Bone marrow aspirate smear; single-cell crop; May-Grünwald-Giemsa stain.
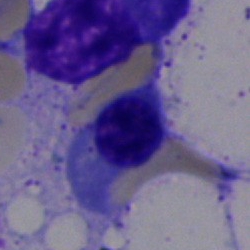
{"cell_type": "nucleated red cell", "lineage": "erythroid"}